Bone marrow aspirate smear:
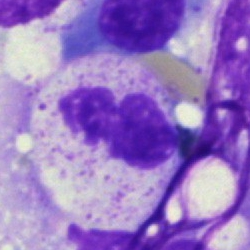Morphology consistent with a neutrophil (segmented).